40× oil immersion · bone marrow smear · Pappenheim-stained
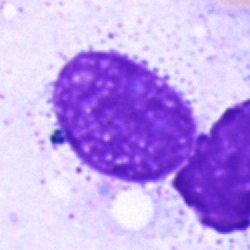Cell at the center identified as an artefact.